Bone marrow aspirate smear; Pappenheim-stained — 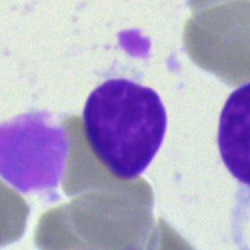 Cell type = artefact.